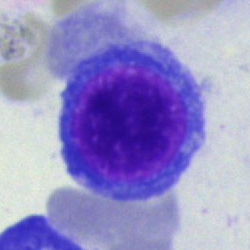 Classification = normoblast.